Bone marrow aspirate smear: 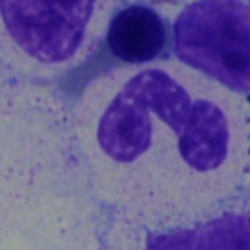 Cell: segmented neutrophil.